Brightfield, 40× oil-immersion objective; bone marrow aspirate smear; 250×250: 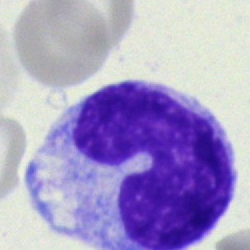 Specimen: bone marrow smear.
Cell type: monocyte.